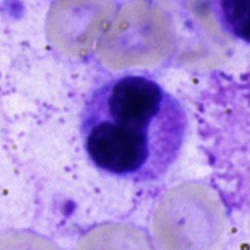
Q: Identify the cell.
A: It is a neutrophil (segmented).